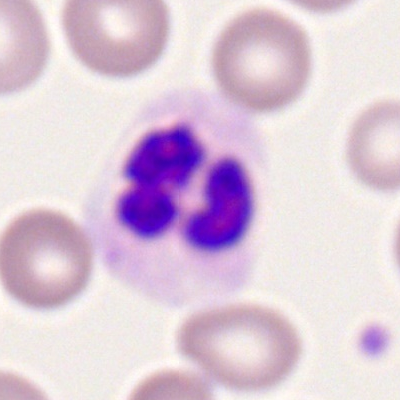Q: What cell is this?
A: Polymorphonuclear neutrophil.